Bone marrow aspirate smear.
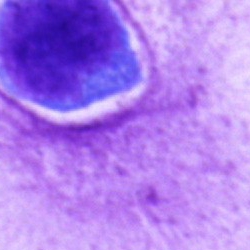

Blast.